Peripheral blood smear: 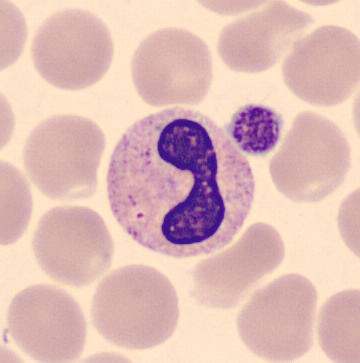 The classification is band neutrophil.